Cell of interest centered in the field. Bone marrow smear. 40× oil immersion: 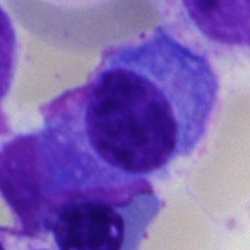
Specimen: bone marrow aspirate smear.
Morphological class: plasmacyte.
Lineage: lymphoid.